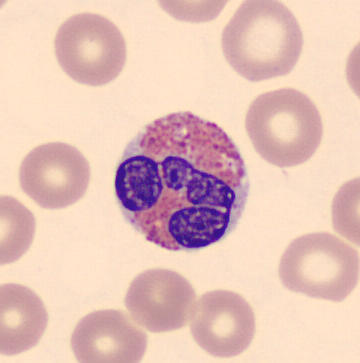
Image: Peripheral blood smear. Cell type: eosinophil.